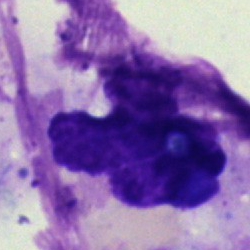
{"cell_type": "artifact"}